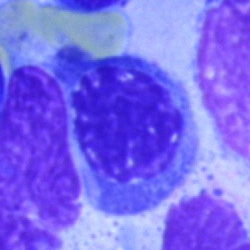

{"cell_type": "nucleated red blood cell", "lineage": "erythroid"}